Bone marrow smear.
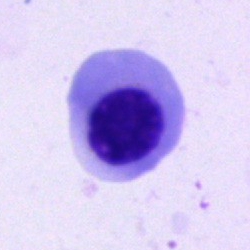 Nucleated red cell.